Bone marrow smear — 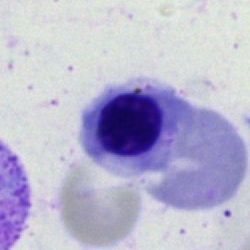
Showing a nucleated red blood cell.